Bone marrow aspirate smear
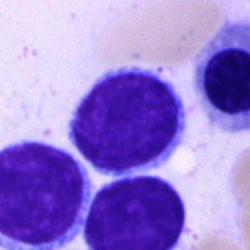
Specimen: bone marrow smear.
Classification: lymphocyte.